Bone marrow aspirate smear — 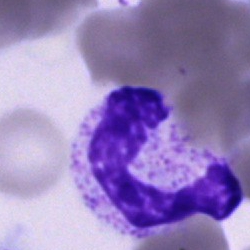
This is a neutrophil (band).